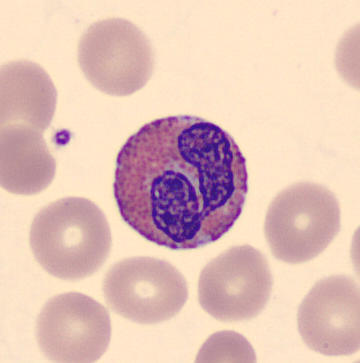
Acquisition: Peripheral blood smear. {"cell_type": "eosinophil", "lineage": "myeloid"}